Bone marrow smear
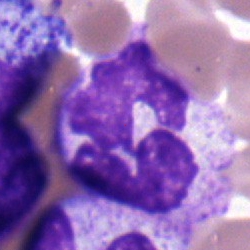

A neutrophil (segmented).